Bone marrow aspirate smear. 40× objective, oil immersion: 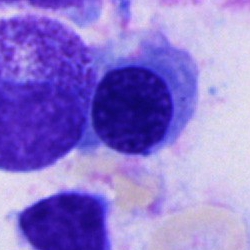
Impression — nucleated red blood cell.